Peripheral blood smear
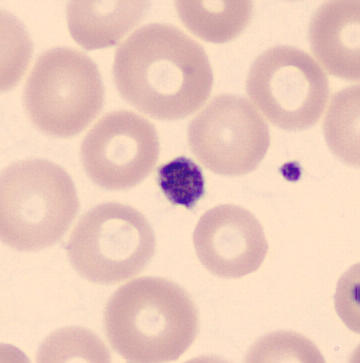

Specimen: peripheral blood smear.
Classification: platelet (thrombocyte).